Pappenheim-stained; bone marrow aspirate smear — 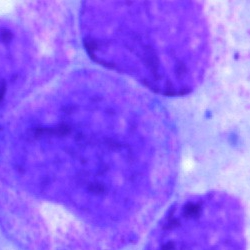

Impression — metamyelocyte.